Bone marrow smear — 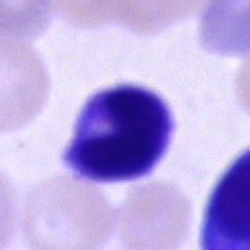The cell is unidentifiable cell.